250×250 px. Bone marrow smear. May-Grünwald-Giemsa/Pappenheim stain — 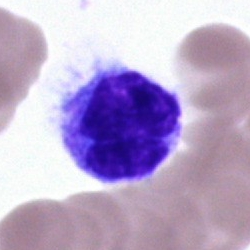

Showing a lymphocyte.